Bone marrow aspirate smear · single-cell crop
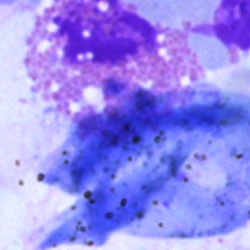 Specimen: bone marrow aspirate smear.
Cell: eosinophilic granulocyte.